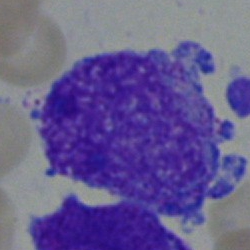

Single-cell crop from a bone marrow smear: blast.